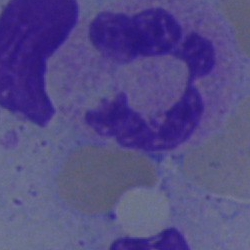
The cell shown is a segmented neutrophil.